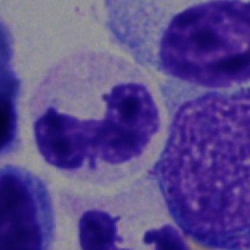This is a band neutrophil.